Bone marrow aspirate smear — 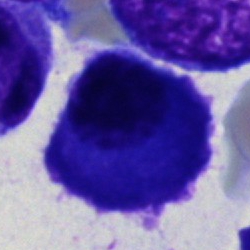Q: What is the morphological classification of this cell?
A: It is a plasmacyte.